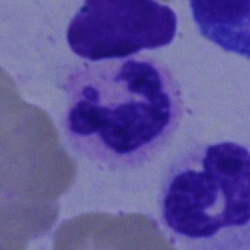

Cell at the center identified as a polymorphonuclear neutrophil.